Bone marrow aspirate smear · field centered on one cell:
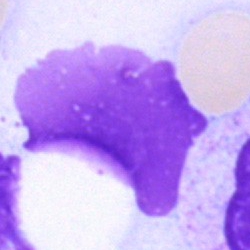{"cell_type": "artefact"}